Bone marrow aspirate smear
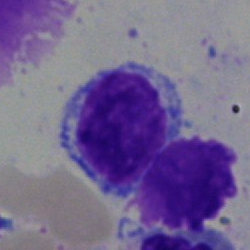
Lymphocyte.